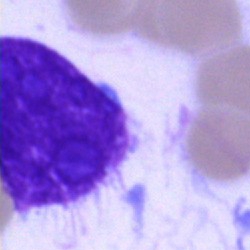{"cell_type": "artefact"}